Bone marrow smear
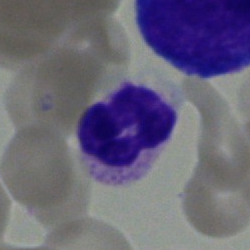

The classification is polymorphonuclear neutrophil.